Bone marrow smear:
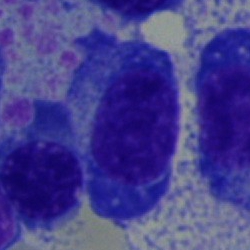 The classification is plasmacyte.